Single-cell crop · May-Grünwald-Giemsa stain · bone marrow smear
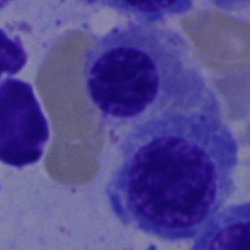

Morphology → band-form neutrophil.